Bone marrow smear · May-Grünwald-Giemsa/Pappenheim stain — 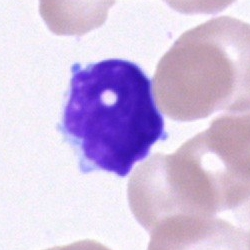

Impression → lymphocyte.